Bone marrow aspirate smear. 40× oil immersion — 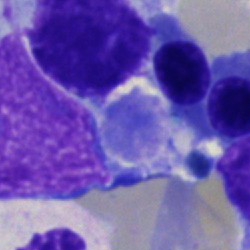 The cell is artefact.